Bone marrow smear: 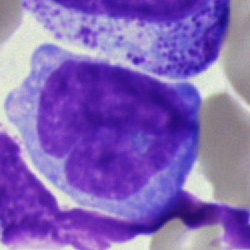
Q: Identify the cell.
A: It is a monocyte.